Bone marrow smear.
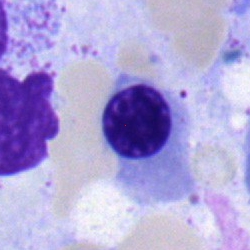

Nucleated red cell.